Bone marrow aspirate smear:
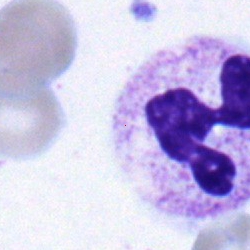
The cell shown is a polymorphonuclear neutrophil.